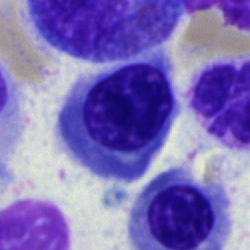

Cell type — nucleated red cell.